Bone marrow smear — 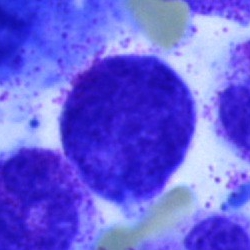Morphology → lymphocyte.